Bone marrow smear; cropped around one cell — 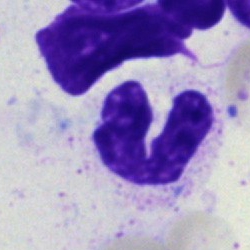Q: What cell is this?
A: Neutrophil (segmented).